250×250 px · bone marrow aspirate smear · 40× objective, oil immersion.
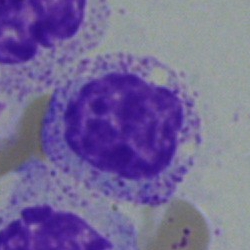
Showing a myelocyte.